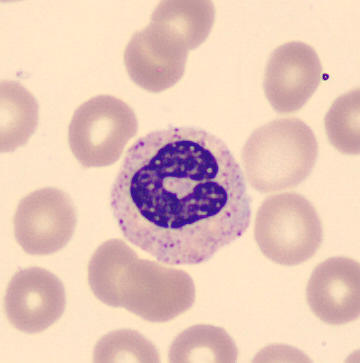Q: What cell is this?
A: Stab cell.